Peripheral blood film · cropped around one cell: 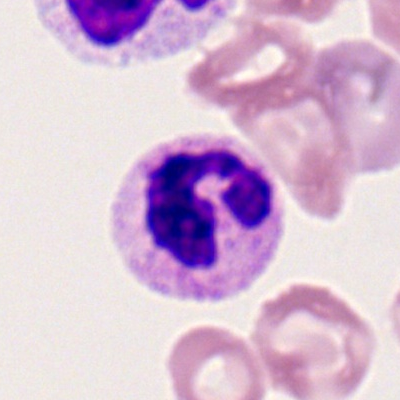Segmented neutrophil.